Bone marrow aspirate smear.
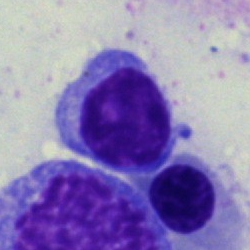 The cell shown is a lymphocyte.